40× oil immersion. Bone marrow aspirate smear:
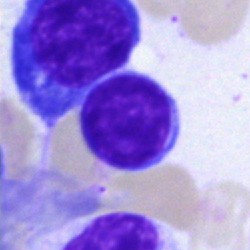 A lymphocyte.